Bone marrow aspirate smear.
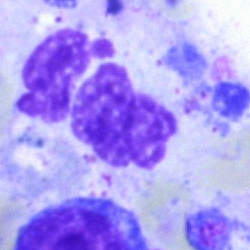 Specimen: bone marrow smear.
Classification: neutrophil (segmented).